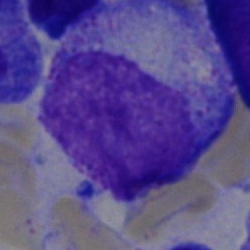 {"cell_type": "promyelocyte", "lineage": "myeloid"}